Bone marrow smear. 250×250 px. Cropped around one cell: 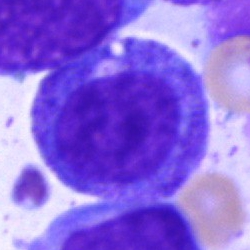 A progranulocyte.